Peripheral blood film · cropped around one cell:
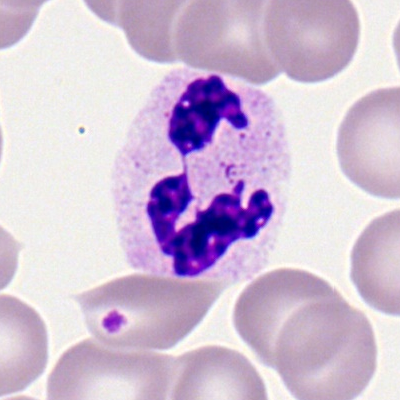The morphological class is neutrophil (segmented).